Brightfield microscopy, 40× oil immersion; field centered on one cell; bone marrow aspirate smear:
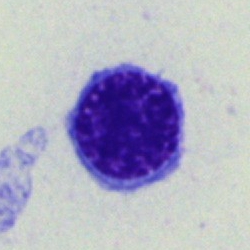Impression — nucleated red blood cell.